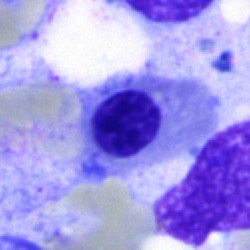 Morphology consistent with a nucleated red cell.